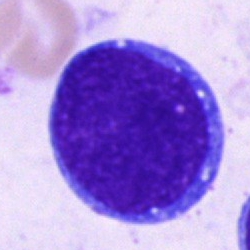Blast.